Cell of interest centered in the field. Bone marrow aspirate smear. 250 by 250 pixels — 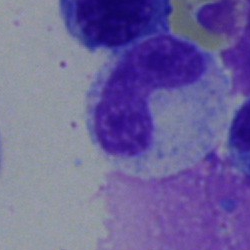 Morphology consistent with a neutrophil (band).